Bone marrow smear · 40× oil immersion: 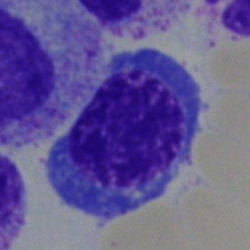Morphology — erythroblast.